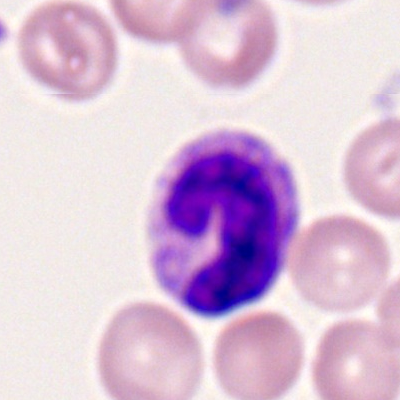Specimen: peripheral blood smear.
Cell type: segmented neutrophil.
Lineage: myeloid.